Bone marrow smear
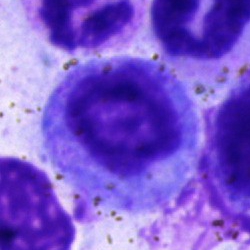

Q: What is shown here?
A: It is a progranulocyte.